Bone marrow aspirate smear: 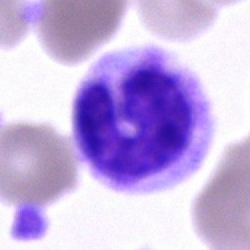
The cell shown is a band-form neutrophil.